M8 digital microscope (Precipoint), 100× oil immersion; peripheral blood film
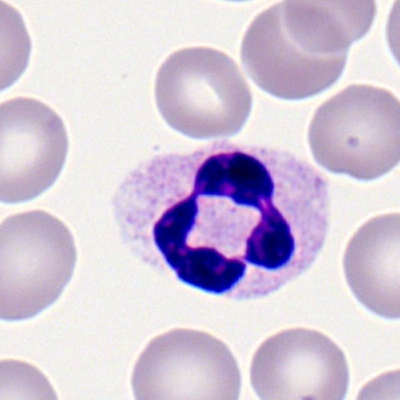Cell = polymorphonuclear neutrophil.